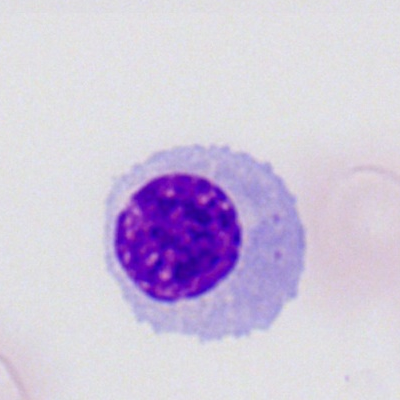 Q: What type of cell is this?
A: An erythroblast.